Bone marrow smear · single-cell crop:
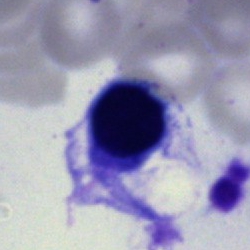Q: Identify the cell.
A: Erythroblast.